Bone marrow aspirate smear; 250×250 px: 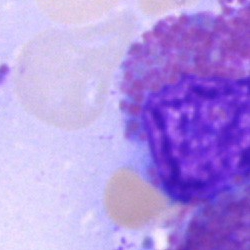Morphology consistent with an eosinophil.